Bone marrow smear. May-Grünwald-Giemsa stain:
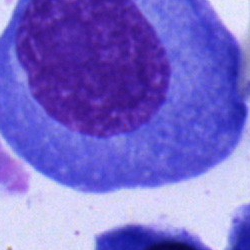
Q: Which cell type is shown here?
A: This is a plasmacyte.